Bone marrow smear. May-Grünwald-Giemsa stain
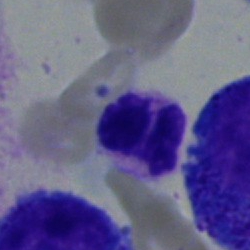

The cell shown is a neutrophil (segmented).